40× objective, oil immersion; bone marrow aspirate smear — 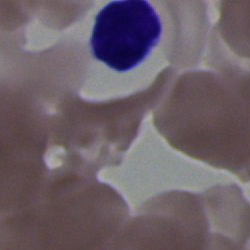

Lymphocyte.